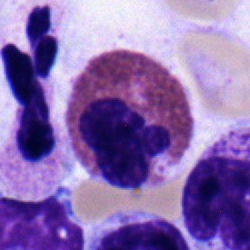 Impression → eosinophilic granulocyte.